100× oil immersion. Peripheral blood film — 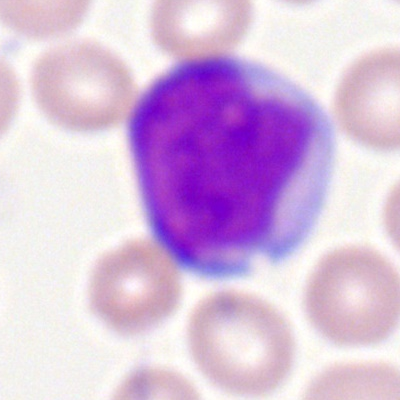
Cell at the center identified as a myeloid blast.